Peripheral blood film.
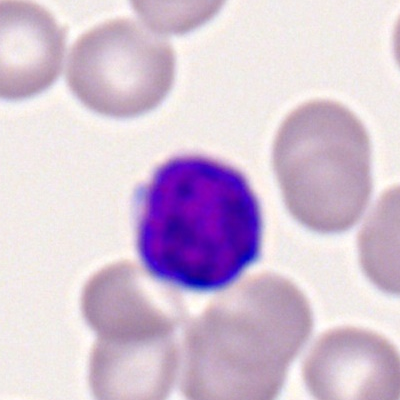A typical lymphocyte.